Bone marrow smear — 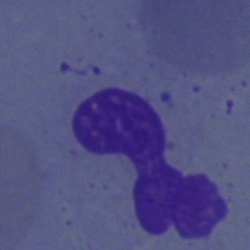Showing a polymorphonuclear neutrophil.